Bone marrow aspirate smear: 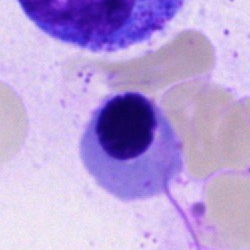The cell is nucleated red cell.